Romanowsky-stained. Field centered on one cell. Peripheral blood film: 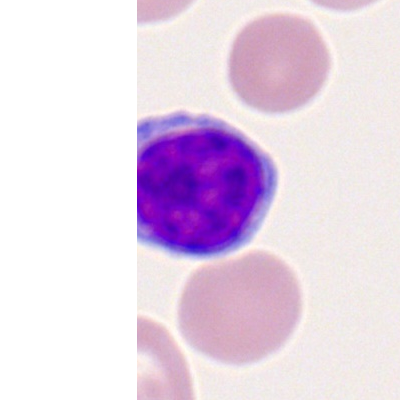 Morphology consistent with a typical lymphocyte.